Bone marrow aspirate smear. May-Grünwald-Giemsa stain
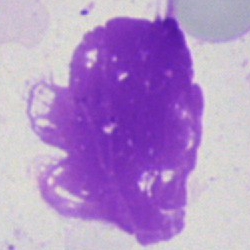The cell shown is an artefact.